Bone marrow smear; May-Grünwald-Giemsa/Pappenheim stain: 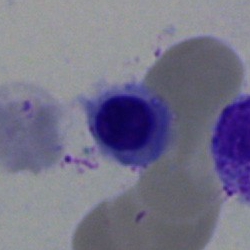
Cell: erythroblast.